Bone marrow smear. 40× oil immersion. 250×250 px.
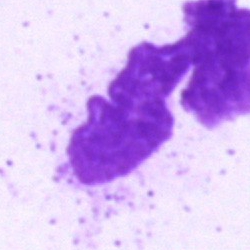

The classification is artefact.